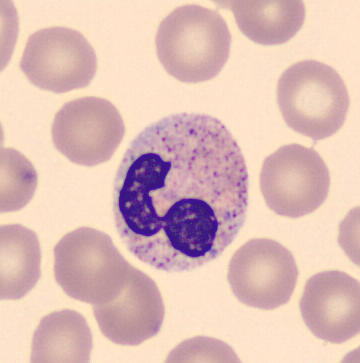

Q: Identify the cell.
A: Neutrophil (segmented).